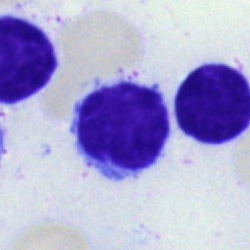

Impression → lymphocyte.